Bone marrow aspirate smear: 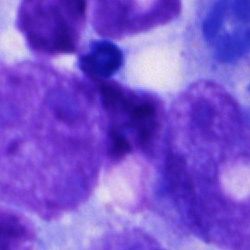An artefact.